Bone marrow aspirate smear: 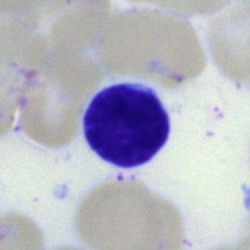

Q: Which cell type is shown here?
A: Lymphocyte.